Bone marrow aspirate smear.
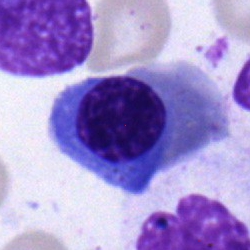This is an erythroblast.